Bone marrow aspirate smear; image size 250×250.
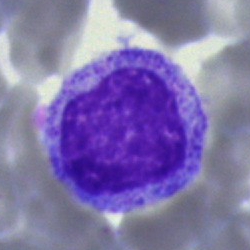

Specimen: bone marrow smear.
Classification: myelocyte.
Lineage: myeloid.